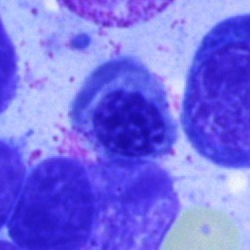An erythroblast on a bone marrow smear.